Romanowsky-type stain; brightfield, 100× oil-immersion objective; peripheral blood film
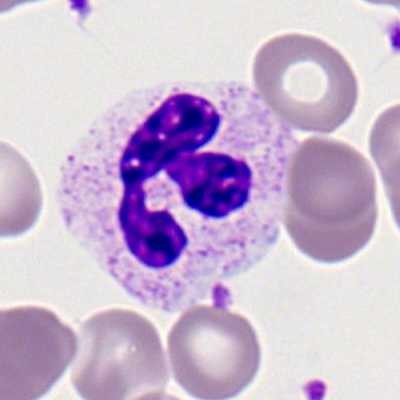

Cell = polymorphonuclear neutrophil.